Bone marrow smear
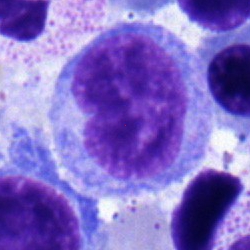 Cell = monocyte.